Bone marrow aspirate smear · image size 250×250.
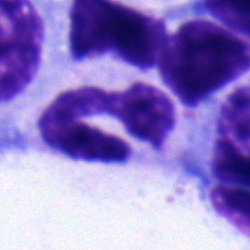Q: What is the morphological classification of this cell?
A: Neutrophil (segmented).